Pappenheim-stained · bone marrow aspirate smear · cell of interest centered in the field
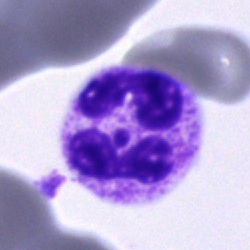

Cell at the center identified as a polymorphonuclear neutrophil.